Bone marrow smear: 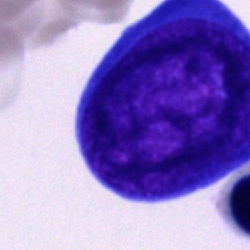 Unidentifiable cell.